Bone marrow smear.
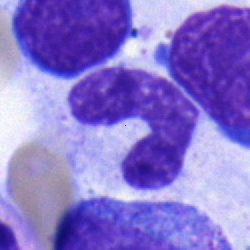 Cell = band neutrophil.